Bone marrow aspirate smear · image size 250×250 · 40× objective, oil immersion
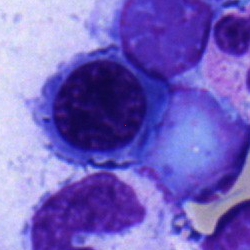Cell at the center identified as an erythroblast.